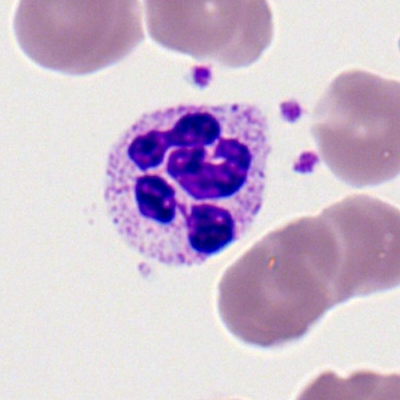 Specimen: peripheral blood film.
Cell: neutrophil (segmented).
Lineage: myeloid.